Bone marrow smear:
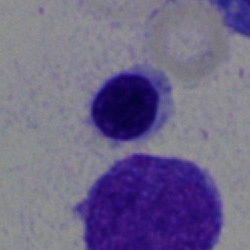

Classification = normoblast.